Bone marrow smear: 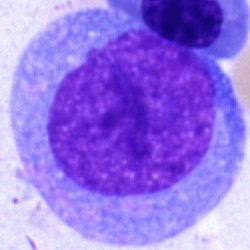
Specimen: bone marrow smear.
Cell: blast cell.